Bone marrow aspirate smear; May-Grünwald-Giemsa stain.
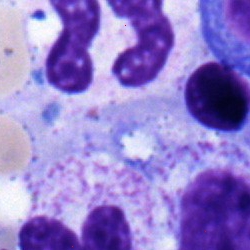Q: Which cell type is shown here?
A: Pronormoblast.